Bone marrow aspirate smear
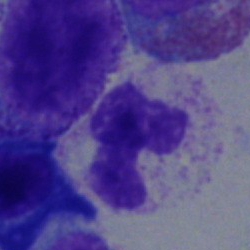Polymorphonuclear neutrophil.